Bone marrow aspirate smear · cropped around one cell.
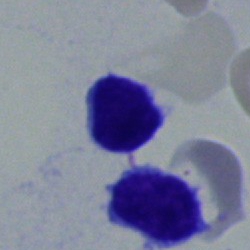 Lymphocyte.